Bone marrow aspirate smear: 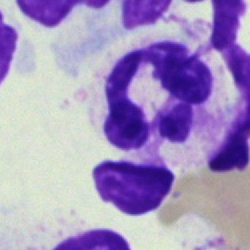Cell at the center identified as a neutrophil (segmented).